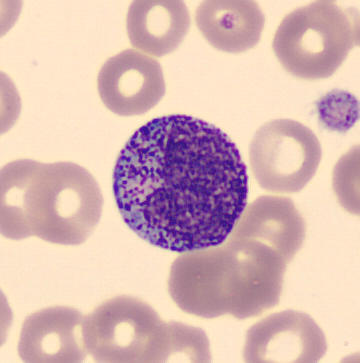 Preparation: Peripheral blood film.

Cell at the center identified as a myelocyte.